Bone marrow smear.
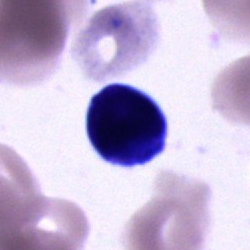 Unidentifiable cell.